Bone marrow aspirate smear.
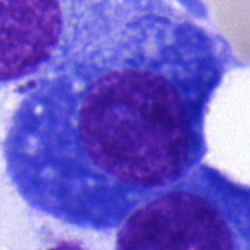

Cell = plasma cell.